Peripheral blood smear
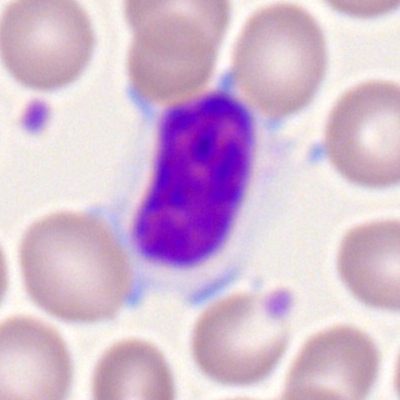
Classification — typical lymphocyte.